Field centered on one cell; bone marrow smear
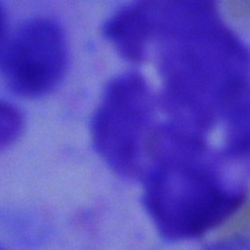Specimen: bone marrow smear.
Cell: neutrophil (segmented).
Lineage: myeloid.